Single-cell crop; bone marrow aspirate smear; May-Grünwald-Giemsa stain:
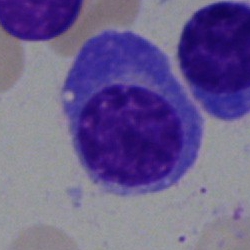Specimen: bone marrow aspirate smear.
Classification: plasma cell.
Lineage: lymphoid.